Bone marrow aspirate smear:
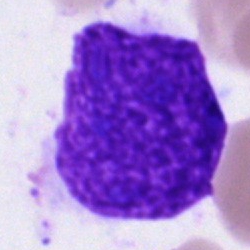 Q: What is shown here?
A: It is an artefact.